Bone marrow aspirate smear
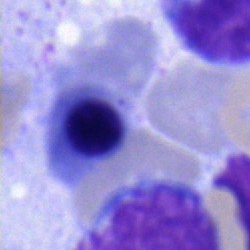

Cell at the center identified as a normoblast.